250×250; bone marrow aspirate smear
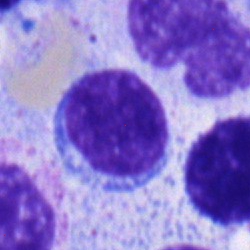

Q: What type of cell is this?
A: It is a lymphocyte.